Bone marrow aspirate smear. May-Grünwald-Giemsa stain
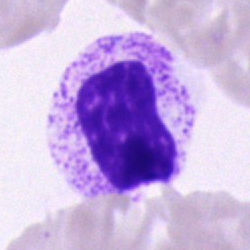

Cell at the center identified as a neutrophil (segmented).